MGG-stained; bone marrow aspirate smear; 250×250 — 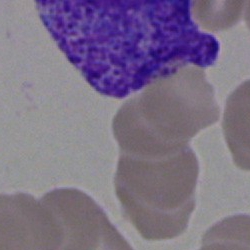
The cell type is artifact.